Bone marrow aspirate smear.
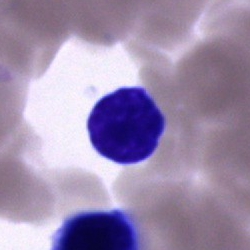

Q: What is shown here?
A: This is a lymphocyte.